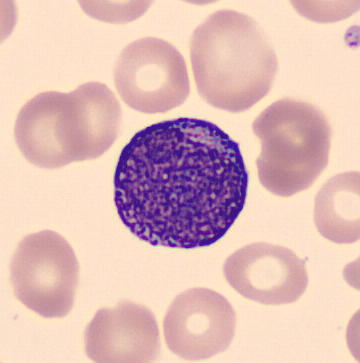

Impression → progranulocyte.
May Grünwald-Giemsa stain. Peripheral blood film.